Bone marrow aspirate smear:
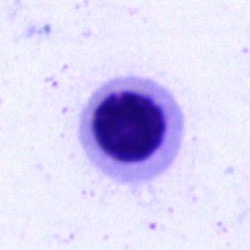

Morphology consistent with an erythroblast.